Bone marrow smear: 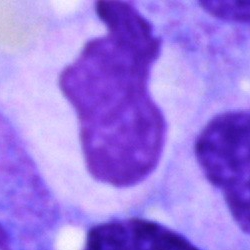
This is an artefact.